Bone marrow smear — 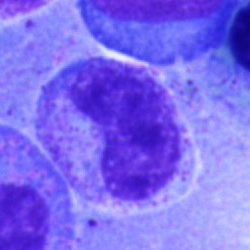
Cell = stab cell.